Bone marrow smear: 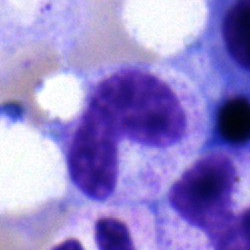

Specimen: bone marrow aspirate smear.
Cell type: metamyelocyte.
Lineage: myeloid.